Bone marrow aspirate smear.
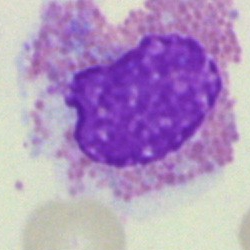 Eosinophil.